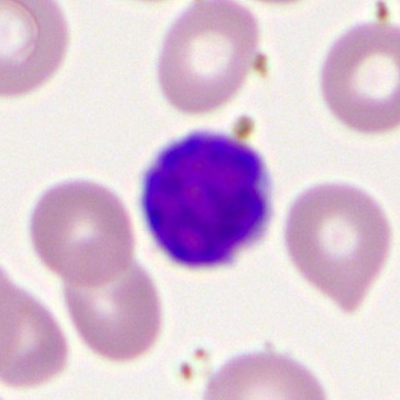Cell — typical lymphocyte.